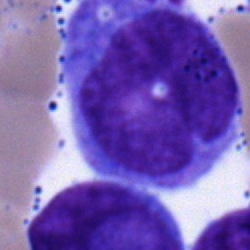The cell type is blast cell.